Bone marrow smear.
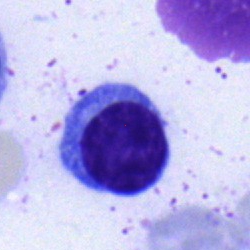 The classification is lymphocyte.